40× objective, oil immersion · bone marrow smear — 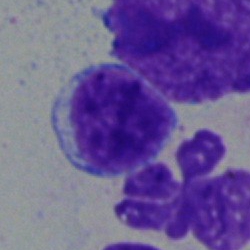

Morphological class: lymphocyte.